Bone marrow aspirate smear · 40× oil immersion:
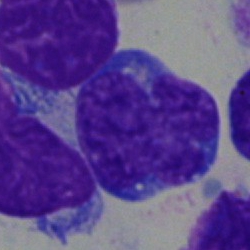
Classification — blast cell.